Brightfield, 40× oil-immersion objective · image size 250×250 · bone marrow aspirate smear.
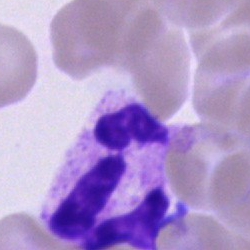Q: Which cell type is shown here?
A: It is a neutrophil (segmented).